Bone marrow aspirate smear:
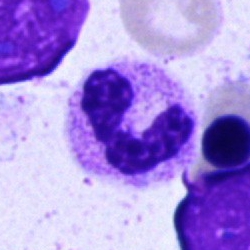The classification is neutrophil (segmented).